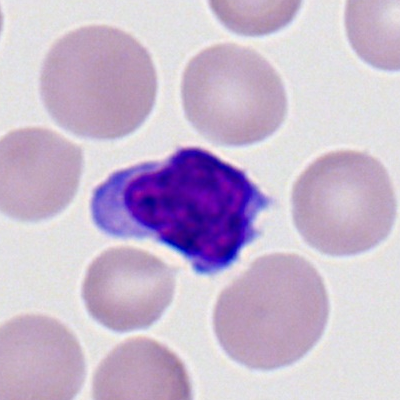

Morphological class = lymphocyte.